Bone marrow smear: 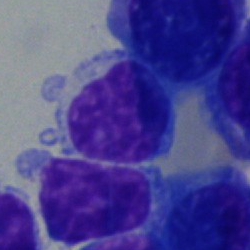

Specimen: bone marrow smear.
Classification: lymphocyte.